Bone marrow smear.
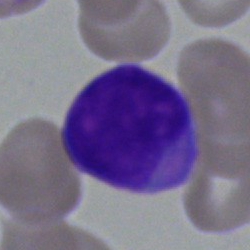 Specimen: bone marrow aspirate smear.
Cell: blast cell.